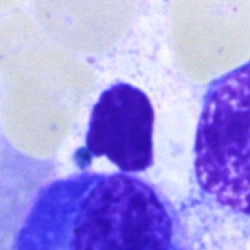Q: What is shown here?
A: It is an artefact.